Bone marrow aspirate smear
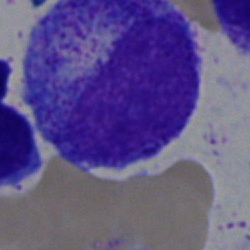 Morphology consistent with a promyelocyte.